Bone marrow aspirate smear. Cropped around one cell.
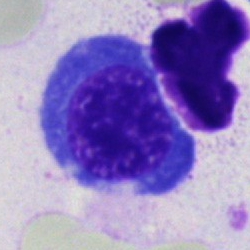 Erythroblast.